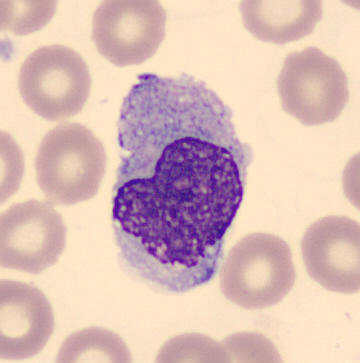 Acquisition: Peripheral blood film. Single-cell crop.
Q: Identify the cell.
A: This is a monocyte.